Cropped around one cell. Bone marrow smear.
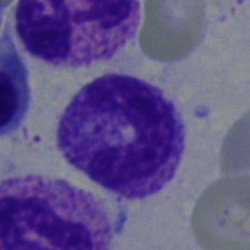
Cell at the center identified as a band-form neutrophil.